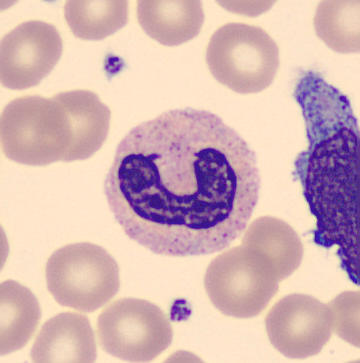 Q: What is the morphological classification of this cell?
A: This is a neutrophil (band).